40× oil immersion · bone marrow aspirate smear:
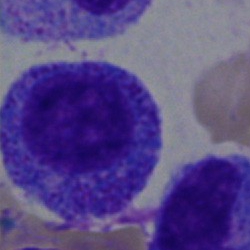Cell at the center identified as a promyelocyte.